Cropped around one cell; bone marrow smear; 40× oil immersion:
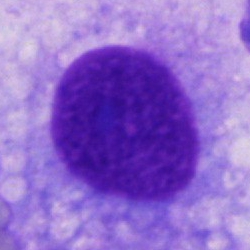 Morphological class: other cell type.